May-Grünwald-Giemsa stain · image size 250×250 · bone marrow aspirate smear: 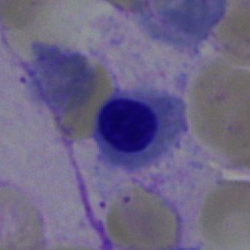Morphology — erythroblast.